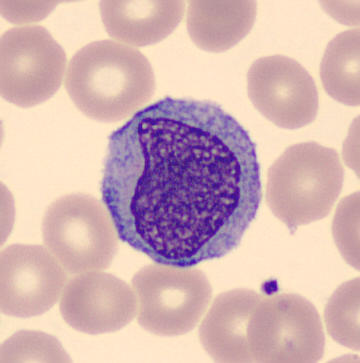The cell shown is a monocyte.